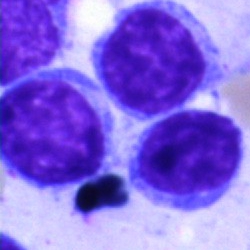
Specimen: bone marrow aspirate smear.
Cell: lymphocyte.